Bone marrow aspirate smear: 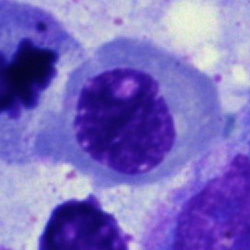 Nucleated red cell.